Bone marrow smear:
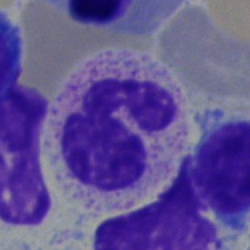The morphological class is neutrophil (segmented).